Bone marrow smear: 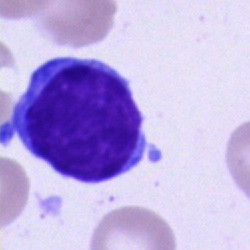Q: Which cell type is shown here?
A: It is a lymphocyte.